Bone marrow aspirate smear · Pappenheim-stained:
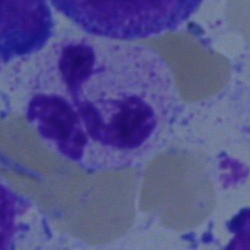 This is a polymorphonuclear neutrophil.